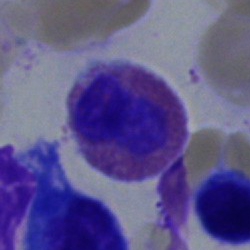

Single-cell crop from a bone marrow smear: eosinophil.